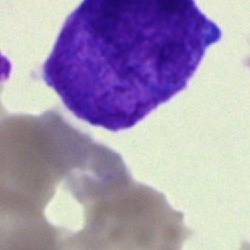
Showing a blast.